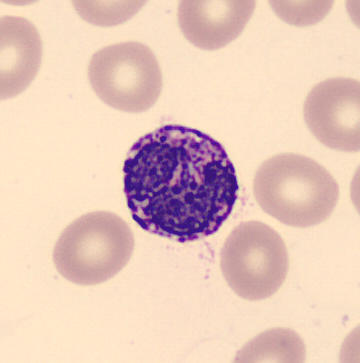Specimen: peripheral blood film.
Cell: basophil.
Lineage: myeloid.